Cropped around one cell; 250×250 px; bone marrow smear — 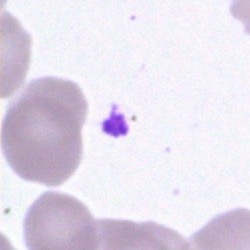
{"cell_type": "artifact"}